Bone marrow aspirate smear
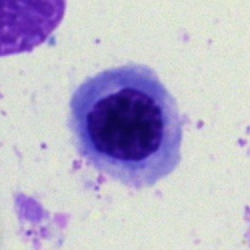
Specimen: bone marrow aspirate smear.
Classification: nucleated red blood cell.
Lineage: erythroid.